Bone marrow aspirate smear
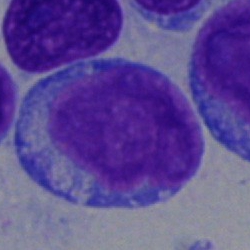Q: Which cell type is shown here?
A: Blast cell.